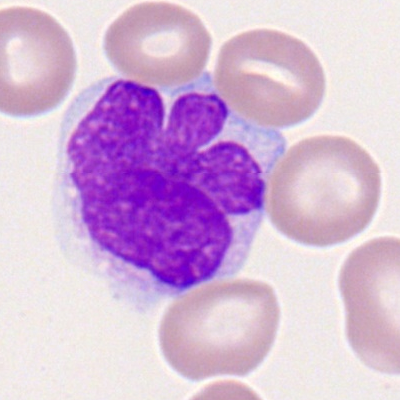 Cell — monocyte.